Bone marrow aspirate smear.
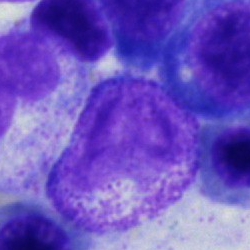 This is a myelocyte.